Bone marrow aspirate smear:
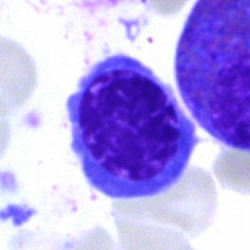

Impression → normoblast.